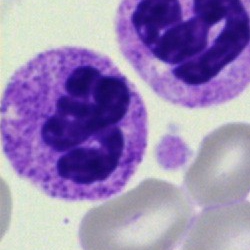
This is a polymorphonuclear neutrophil.